MGG-stained; peripheral blood film; 360×363.
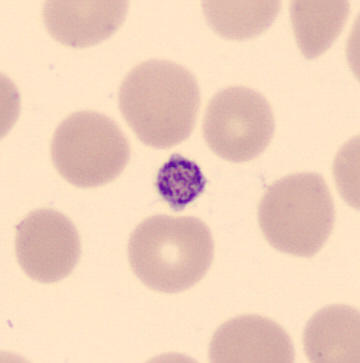

Classification — platelet (thrombocyte).